Bone marrow aspirate smear. 40× oil immersion. Cell of interest centered in the field: 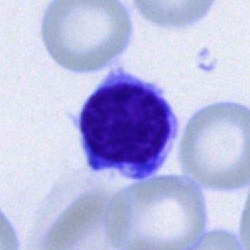
Q: Which cell type is shown here?
A: This is a lymphocyte.